Cropped around one cell; bone marrow smear:
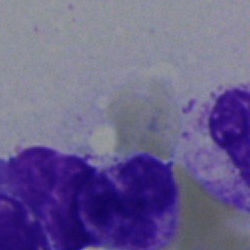Q: What is shown here?
A: Artefact.